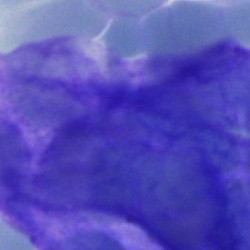Cell — artefact.